Bone marrow smear; cell of interest centered in the field:
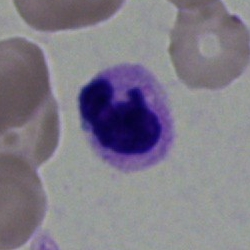
{"cell_type": "segmented neutrophil"}